Cell of interest centered in the field · peripheral blood film — 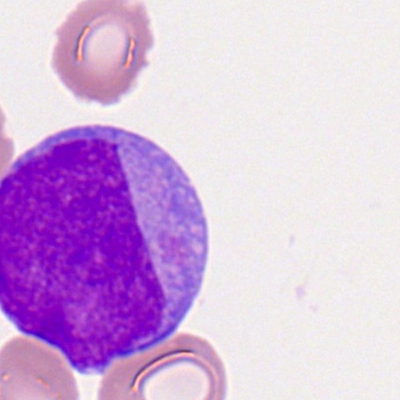
A myeloid blast.